Bone marrow smear; MGG-stained:
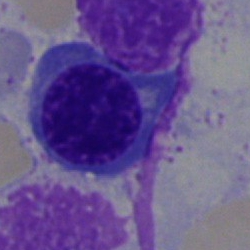 The classification is nucleated red blood cell.